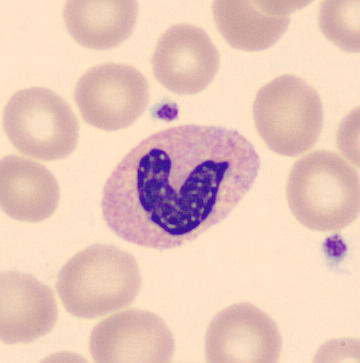 Morphological class = band neutrophil.